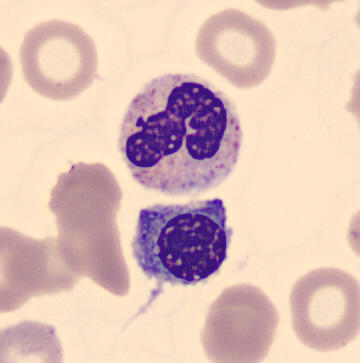Specimen: peripheral blood film.
Classification: erythroblast.
Lineage: erythroid.
Image: Field centered on one cell.